Bone marrow smear. Brightfield, 40× oil-immersion objective — 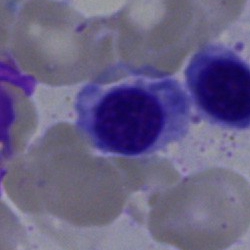 Q: Which cell type is shown here?
A: This is a nucleated red cell.